Bone marrow smear.
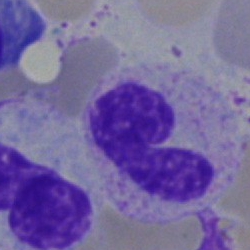
Morphology → stab cell.